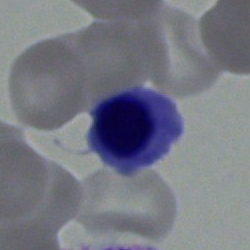

The cell is erythroblast.